Peripheral blood smear.
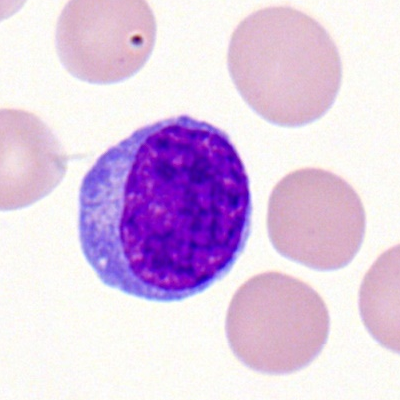Morphological class — lymphocyte.